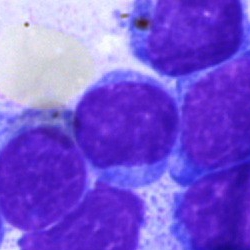
Q: What is the morphological classification of this cell?
A: This is a lymphocyte.